Cell of interest centered in the field. Bone marrow smear — 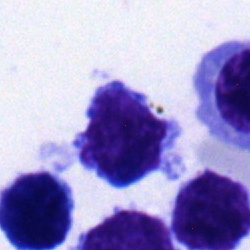Morphological class — lymphocyte.